Bone marrow smear — 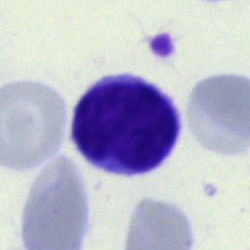
The cell shown is a lymphocyte.